40× objective, oil immersion · bone marrow smear — 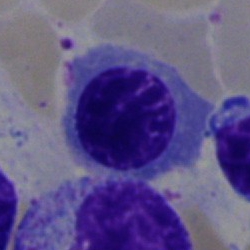

Specimen: bone marrow smear.
Cell: nucleated red cell.
Lineage: erythroid.